Bone marrow aspirate smear: 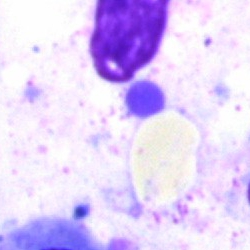 Morphology consistent with an artefact.